250×250 · Pappenheim-stained · bone marrow smear:
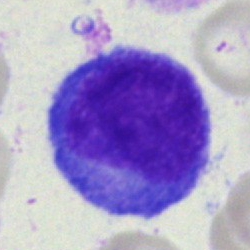 This is a blast cell.